Cropped around one cell · bone marrow smear:
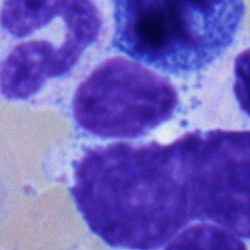 Impression — lymphocyte.